Cell of interest centered in the field; bone marrow aspirate smear: 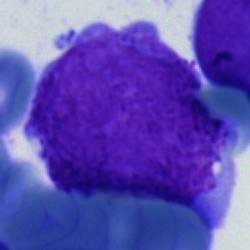
Specimen: bone marrow smear.
Cell type: blast cell.